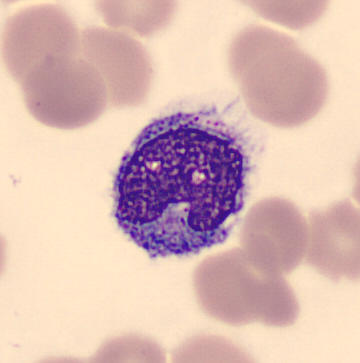 Image: Peripheral blood film · single-cell crop.

Q: Identify the cell.
A: Monocyte.